Bone marrow aspirate smear: 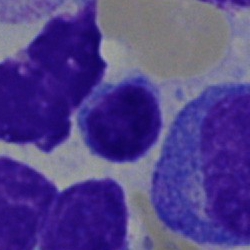A lymphocyte.